250×250 px; brightfield, 40× oil-immersion objective; bone marrow smear.
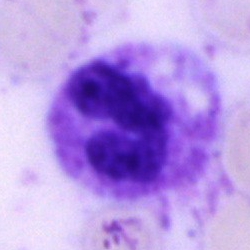 Impression → polymorphonuclear neutrophil.